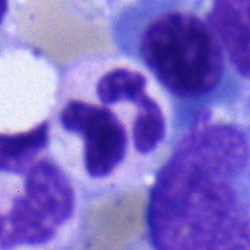

A neutrophil (segmented) on a bone marrow smear.